Bone marrow aspirate smear.
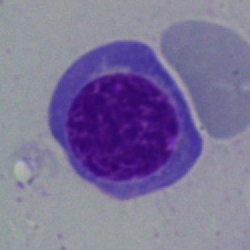

{"cell_type": "nucleated red blood cell", "lineage": "erythroid"}